Bone marrow aspirate smear; field centered on one cell: 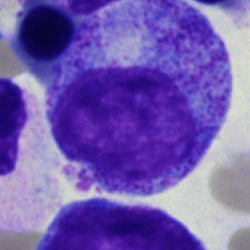

Myelocyte.